Bone marrow smear · 40× objective, oil immersion: 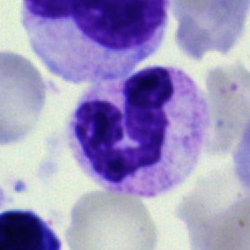
Morphological class: polymorphonuclear neutrophil.